Bone marrow smear
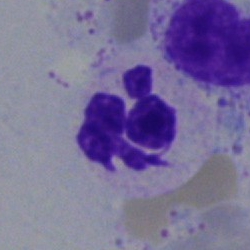 Classification — neutrophil (segmented).